Bone marrow smear:
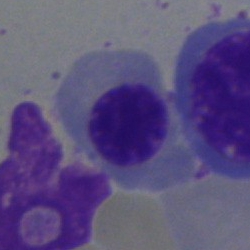Q: What is the morphological classification of this cell?
A: Erythroblast.